Peripheral blood film: 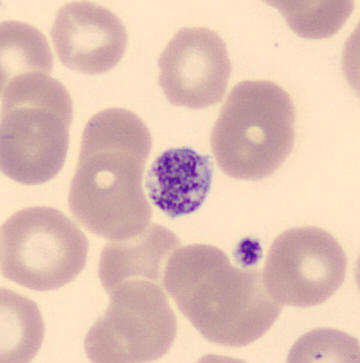
Classification: platelet.